Bone marrow smear — 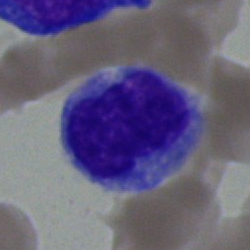 The classification is monocyte.